Bone marrow aspirate smear; May-Grünwald-Giemsa/Pappenheim stain: 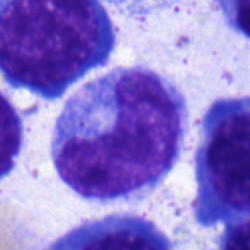 A metamyelocyte.